Bone marrow smear
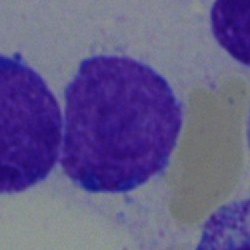
Cell = blast.